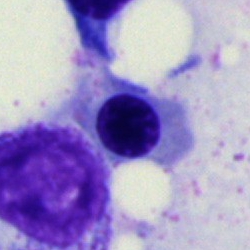
Q: What is shown here?
A: Nucleated red blood cell.